Peripheral blood smear
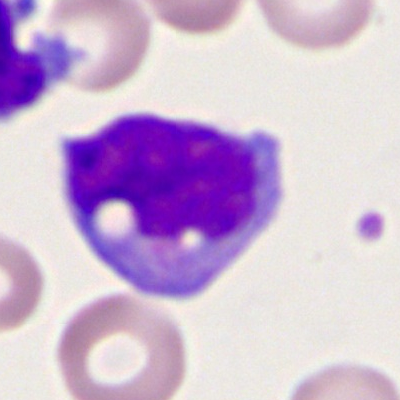 Cell at the center identified as a monocyte.